250 by 250 pixels. Bone marrow aspirate smear:
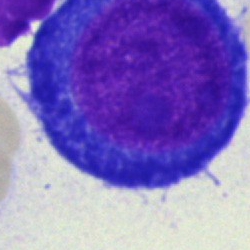
Morphology consistent with a pronormoblast.